Bone marrow aspirate smear
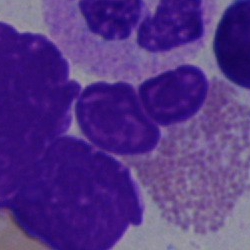

Classification: eosinophil.